Bone marrow aspirate smear · brightfield, 40× oil-immersion objective:
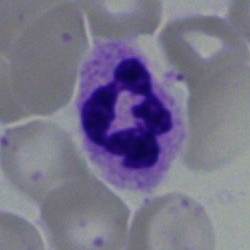 Q: Which cell type is shown here?
A: A neutrophil (segmented).